Image size 250×250; bone marrow smear; single-cell crop: 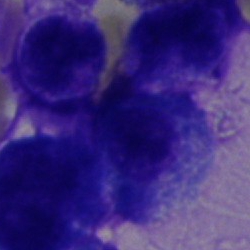

The cell is artefact.